Field centered on one cell. Bone marrow smear. Pappenheim-stained:
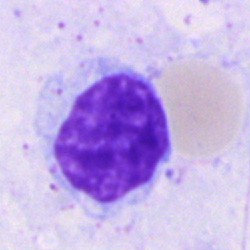 Cell — lymphocyte.